Bone marrow aspirate smear — 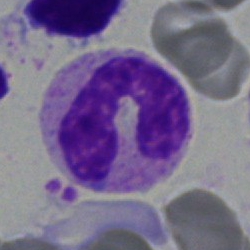Showing a neutrophil (segmented).